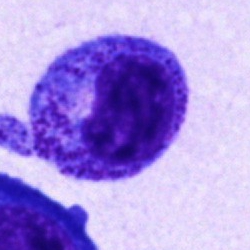Q: What cell is this?
A: Promyelocyte.